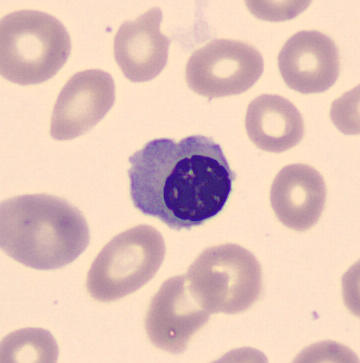
Single-cell crop from a peripheral blood smear: erythroblast.